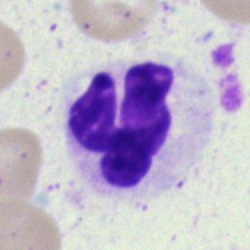

The cell type is neutrophil (segmented).